400×400 px. M8 digital microscope (Precipoint), 100× oil immersion. Peripheral blood smear
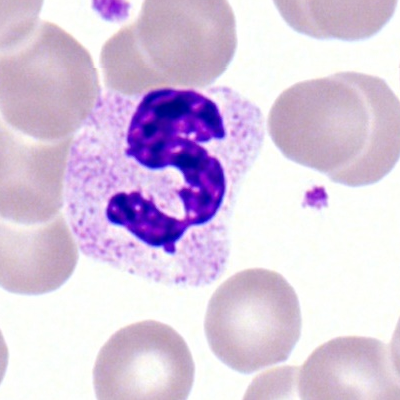
Cell type — polymorphonuclear neutrophil.